Bone marrow aspirate smear; 250×250:
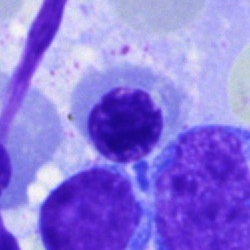 Impression — nucleated red cell.